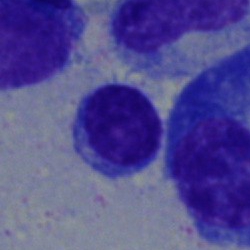

The cell type is lymphocyte.